Bone marrow aspirate smear. Cell of interest centered in the field. Brightfield microscopy, 40× oil immersion: 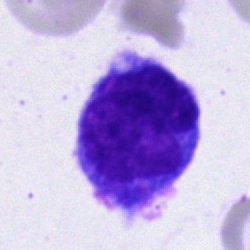 Cell type = monocyte.